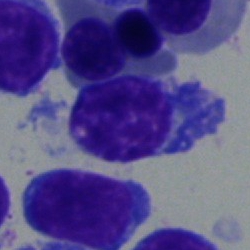Morphological class = lymphocyte.